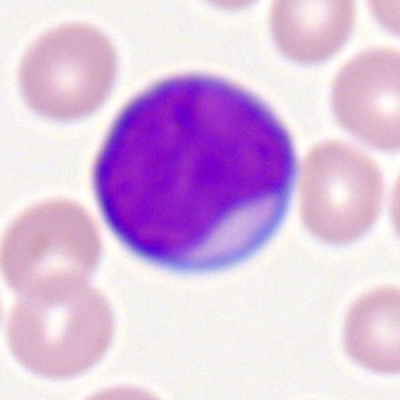

Specimen: peripheral blood film.
Cell type: myeloid blast.
Lineage: myeloid.